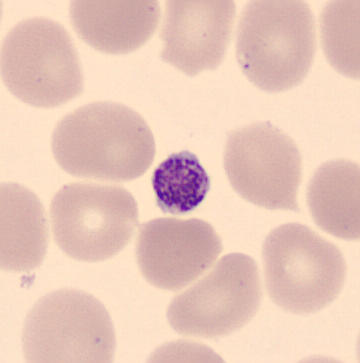

Classification = platelet (thrombocyte).